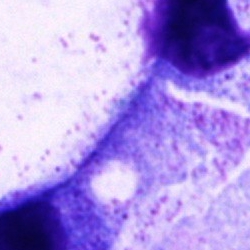 Cell at the center identified as an artefact.